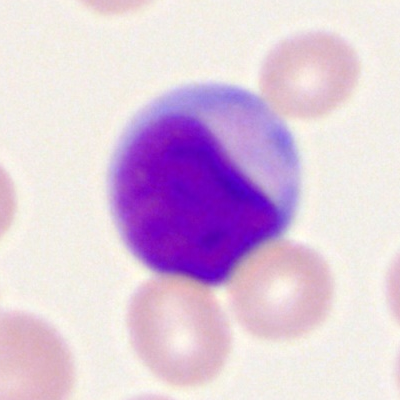
Showing a myeloblast.